Bone marrow aspirate smear.
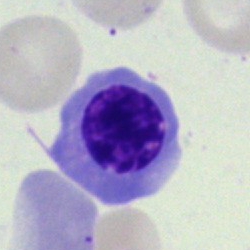Cell: erythroblast.